Peripheral blood film:
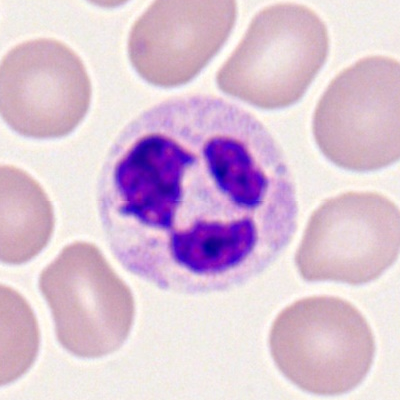The cell shown is a neutrophil (segmented).